Bone marrow aspirate smear:
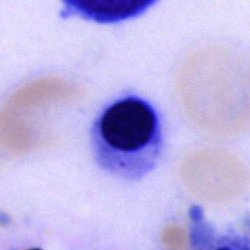Nucleated red cell.